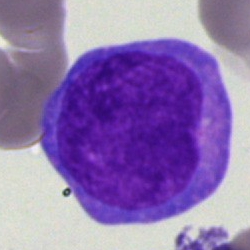Single-cell crop from a bone marrow smear: blast cell.